Bone marrow aspirate smear · May-Grünwald-Giemsa stain:
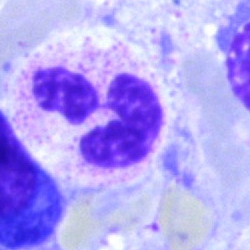
Specimen: bone marrow smear.
Cell type: polymorphonuclear neutrophil.
Lineage: myeloid.